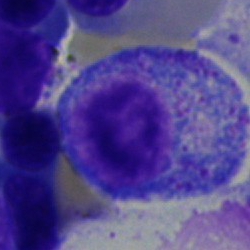
Bone marrow aspirate smear, cell at the center — progranulocyte.